Bone marrow aspirate smear: 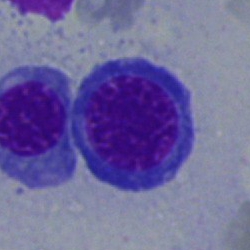 Normoblast.